Bone marrow smear · MGG-stained · 250 by 250 pixels.
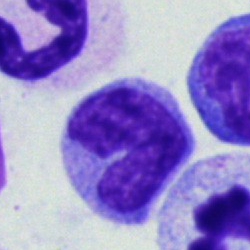
A monocyte.